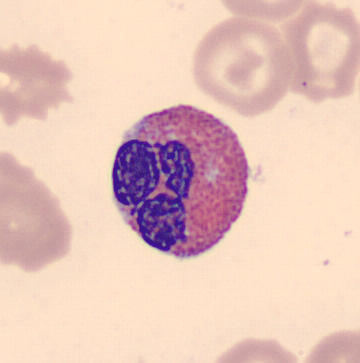 From a peripheral blood smear: an eosinophilic granulocyte.